Bone marrow smear: 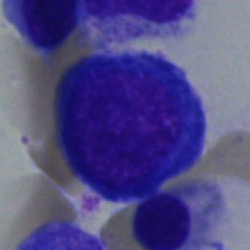 Morphology → nucleated red cell.